Brightfield, 40× oil-immersion objective; bone marrow aspirate smear:
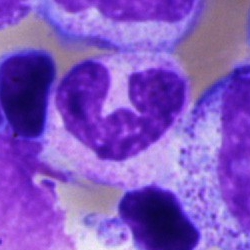Q: What is shown here?
A: Segmented neutrophil.